Peripheral blood smear — 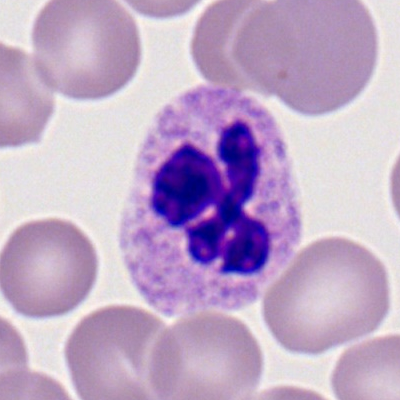

Cell — neutrophil (segmented).